250×250; brightfield microscopy, 40× oil immersion; bone marrow smear
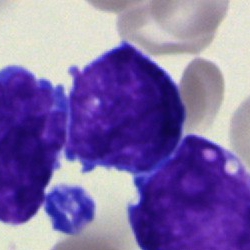
Q: What is the morphological classification of this cell?
A: Blast cell.